Bone marrow aspirate smear.
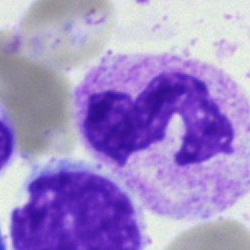The morphological class is neutrophil (segmented).